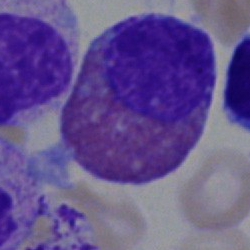The cell is eosinophilic granulocyte.